Bone marrow smear — 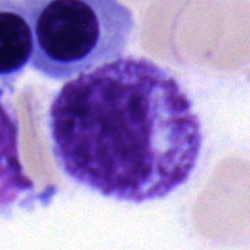 The cell is myelocyte.